Bone marrow aspirate smear
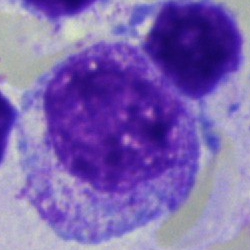
Q: Which cell type is shown here?
A: Myelocyte.